Bone marrow aspirate smear; field centered on one cell.
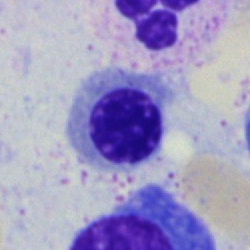The cell shown is an erythroblast.